Bone marrow smear:
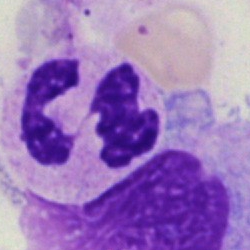
Specimen: bone marrow aspirate smear.
Classification: segmented neutrophil.
Lineage: myeloid.